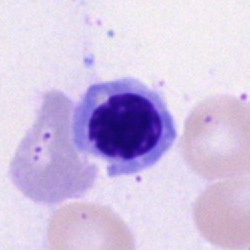

Nucleated red cell.